Bone marrow aspirate smear.
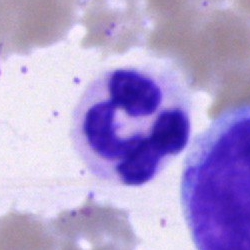 Cell = neutrophil (segmented).